Bone marrow smear · single-cell crop
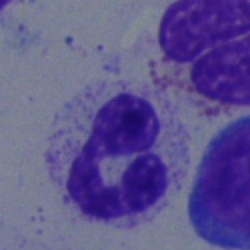

Segmented neutrophil.